Bone marrow smear — 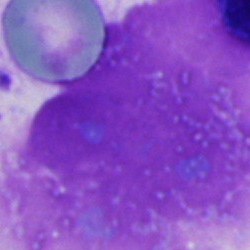 Showing an artefact.